250 by 250 pixels · bone marrow smear · cell of interest centered in the field: 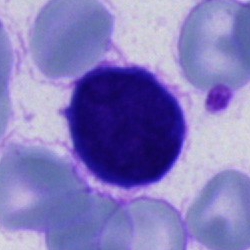Q: Which cell type is shown here?
A: It is an unidentifiable cell.